Cropped around one cell. Bone marrow smear. Brightfield, 40× oil-immersion objective:
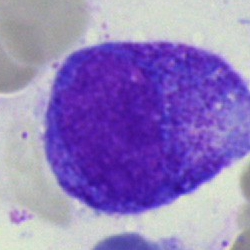

The morphological class is promyelocyte.